400×400 px · peripheral blood smear · 100× oil immersion, 14.14 px/µm
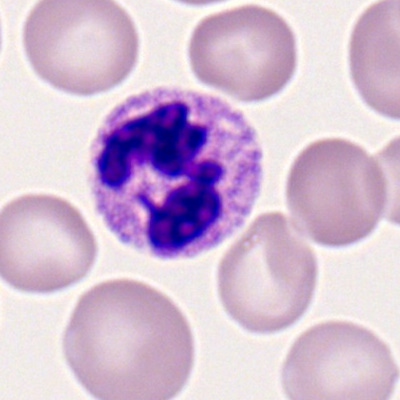Morphology consistent with a neutrophil (segmented).